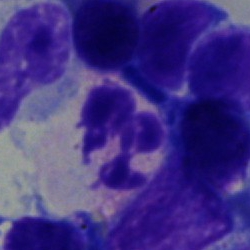
Single-cell crop from a bone marrow smear: neutrophil (segmented).